Bone marrow smear. 40× oil immersion — 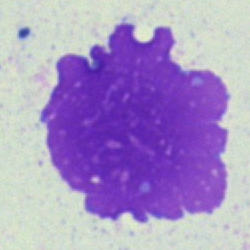 Q: What is shown here?
A: Artefact.